Bone marrow smear; field centered on one cell — 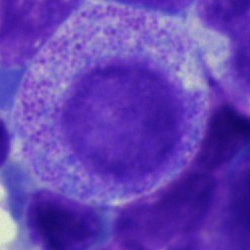A progranulocyte.